Bone marrow smear · May-Grünwald-Giemsa stain:
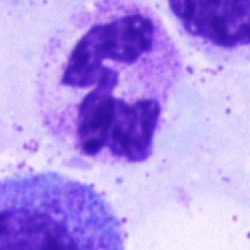Morphology → polymorphonuclear neutrophil.